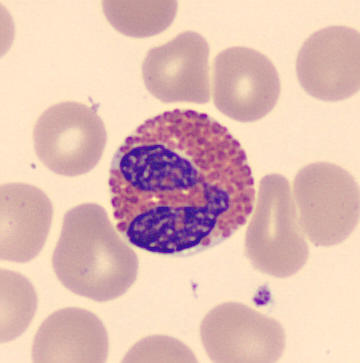 Peripheral blood smear.

Impression → eosinophilic granulocyte.